Peripheral blood smear. Image size 400×400
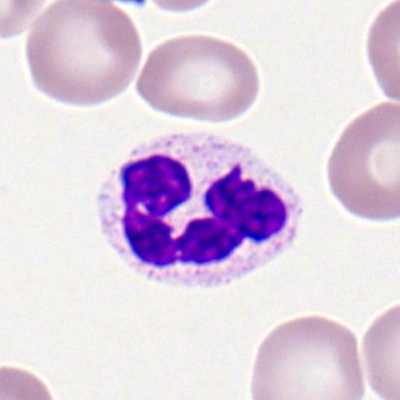

Segmented neutrophil.